Field centered on one cell · bone marrow smear
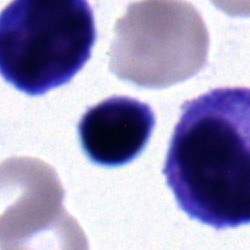
Cell at the center identified as a lymphocyte.